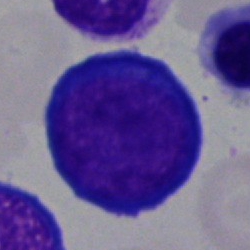
Q: What is shown here?
A: It is a proerythroblast.